Bone marrow smear
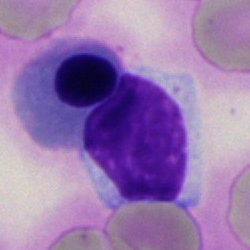
{"cell_type": "artefact"}